Peripheral blood film · single-cell crop · Romanowsky stain: 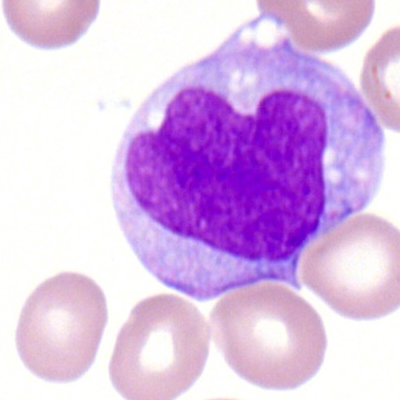 Cell at the center identified as a monocyte.